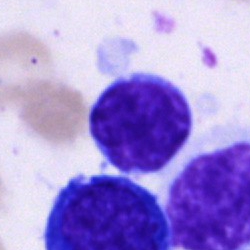Q: Which cell type is shown here?
A: Lymphocyte.